Bone marrow aspirate smear:
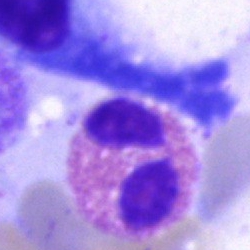 Morphology → eosinophil.